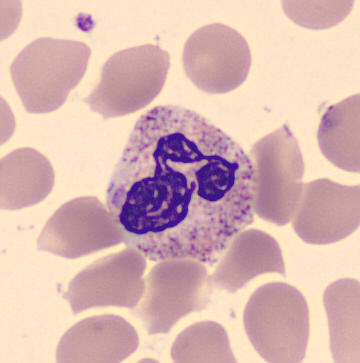
Morphology → polymorphonuclear neutrophil.

Automated cell imaging (CellaVision DM96); 360 by 363 pixels; peripheral blood smear.